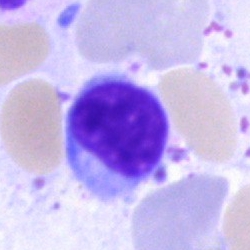
The cell is lymphocyte.